Bone marrow aspirate smear
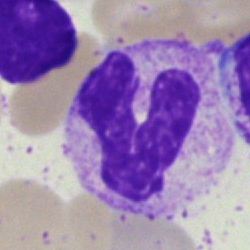This is a stab cell.